Bone marrow smear · image size 250×250.
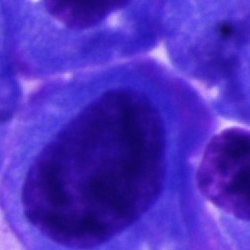 Classification: plasmacyte.